Bone marrow aspirate smear: 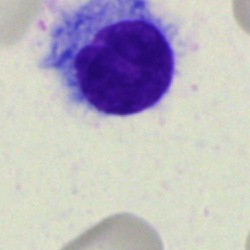
The cell shown is an artefact.